Cropped around one cell; 40× objective, oil immersion; bone marrow smear — 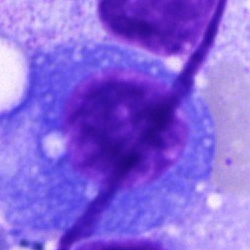
Q: What cell is this?
A: Plasma cell.